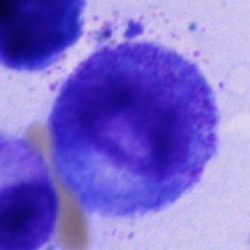Cell type — progranulocyte.